Peripheral blood smear. Romanowsky stain — 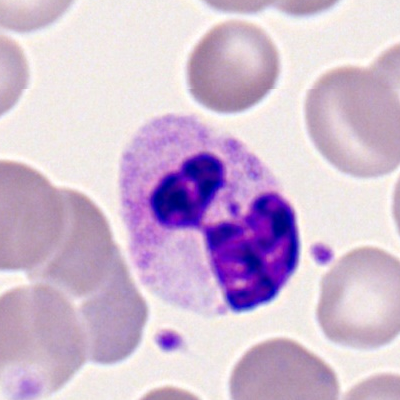
Morphology → segmented neutrophil.